Bone marrow smear — 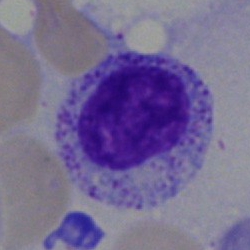

Impression — myelocyte.